Bone marrow aspirate smear
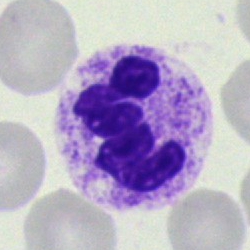

The morphological class is polymorphonuclear neutrophil.